40× objective, oil immersion. Bone marrow smear. May-Grünwald-Giemsa stain:
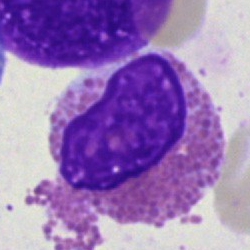

Q: What type of cell is this?
A: Eosinophilic granulocyte.